Single-cell crop · bone marrow aspirate smear:
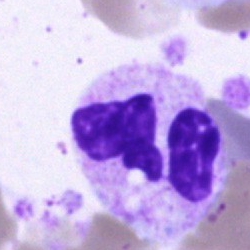
Q: What is shown here?
A: This is a polymorphonuclear neutrophil.